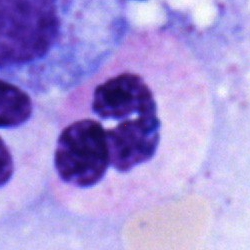

The cell type is polymorphonuclear neutrophil.